Bone marrow smear · Pappenheim-stained · cell of interest centered in the field
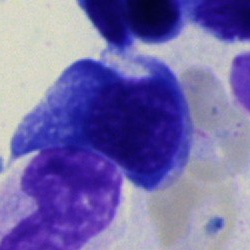
Morphology → nucleated red blood cell.